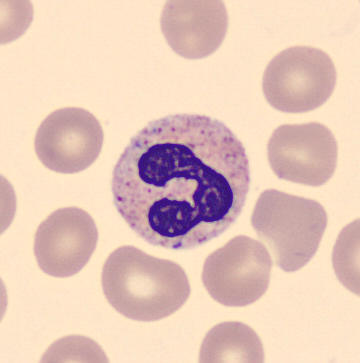

Specimen: peripheral blood smear.
Classification: neutrophil (segmented).
Lineage: myeloid.